Cropped around one cell. Peripheral blood film. May-Grünwald-Giemsa-stained: 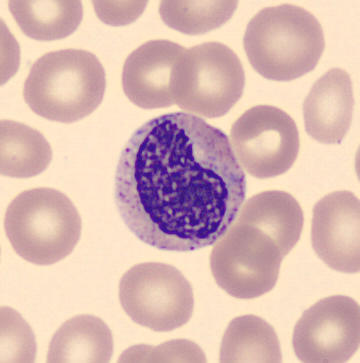
Cell type = metamyelocyte.